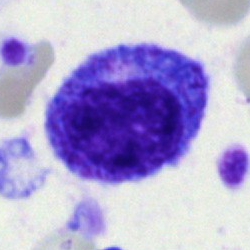Q: What type of cell is this?
A: Myelocyte.